Bone marrow smear:
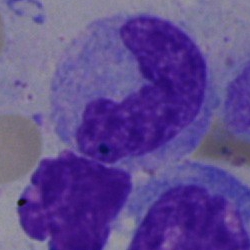Cell type — monocyte.